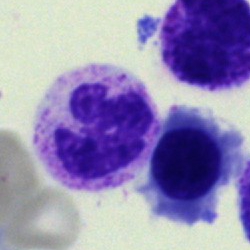A segmented neutrophil on a bone marrow smear.